Peripheral blood film.
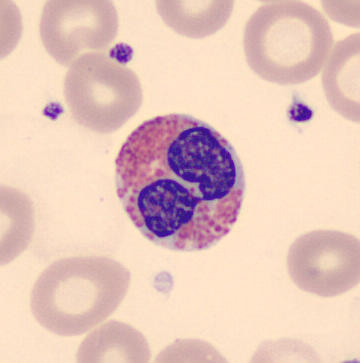 Cell at the center identified as an eosinophilic granulocyte.